Bone marrow aspirate smear — 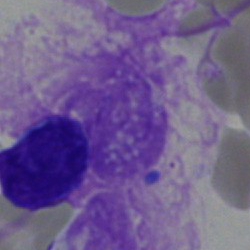Morphological class = artifact.